Bone marrow smear: 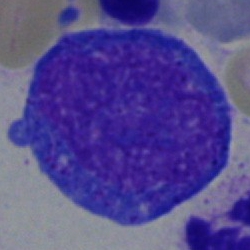This is a progranulocyte.